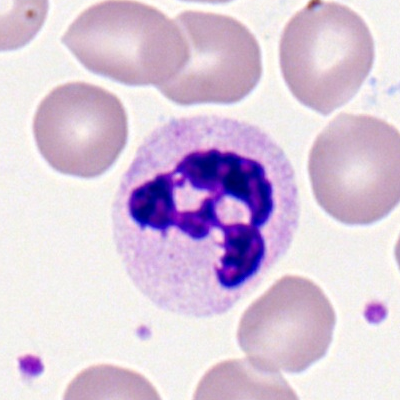

{"cell_type": "polymorphonuclear neutrophil", "lineage": "myeloid"}